Peripheral blood smear: 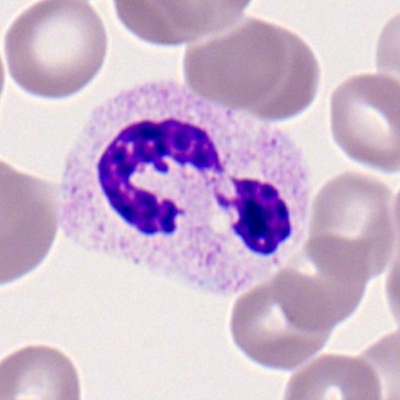

Morphology consistent with a neutrophil (segmented).